Bone marrow aspirate smear — 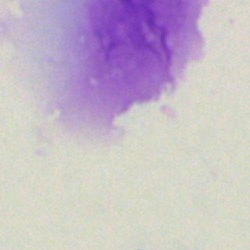

The cell is artifact.